Bone marrow aspirate smear
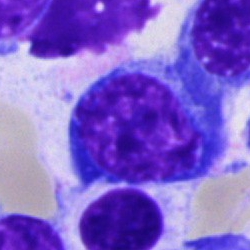

Specimen: bone marrow smear.
Classification: nucleated red blood cell.
Lineage: erythroid.